Single-cell crop · bone marrow aspirate smear · 250×250
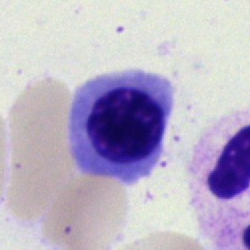
Nucleated red cell.